Bone marrow smear. Field centered on one cell. Brightfield, 40× oil-immersion objective:
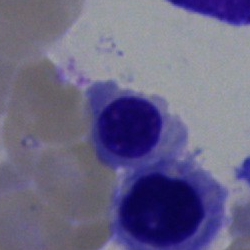

Cell: nucleated red cell.